Peripheral blood film; cell of interest centered in the field — 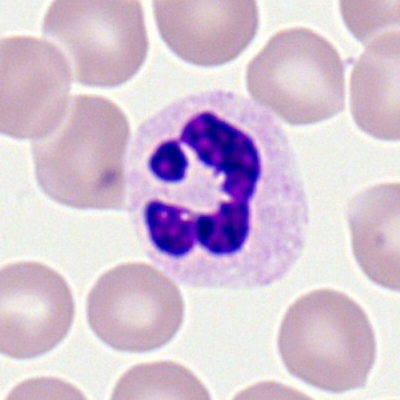Q: What type of cell is this?
A: This is a neutrophil (segmented).